Single-cell crop; bone marrow aspirate smear: 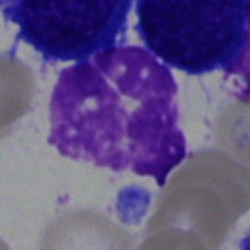

The cell shown is an artifact.